Bone marrow smear. Cell of interest centered in the field.
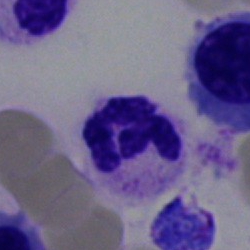
This is a segmented neutrophil.